MGG-stained; bone marrow aspirate smear
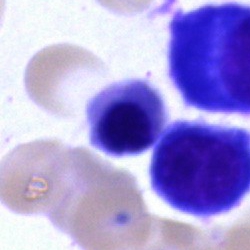
{"cell_type": "erythroblast"}